Bone marrow smear:
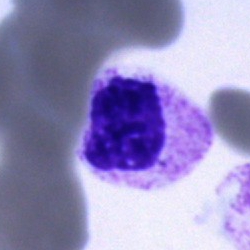

Specimen: bone marrow smear.
Morphological class: polymorphonuclear neutrophil.
Lineage: myeloid.